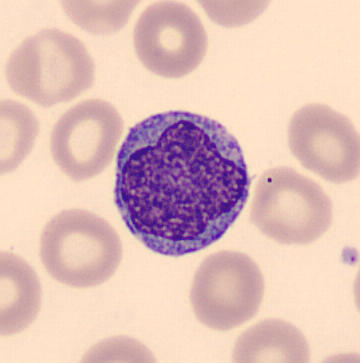Image: Peripheral blood film. Single-cell crop.

This is a monocyte.